250 by 250 pixels · bone marrow smear: 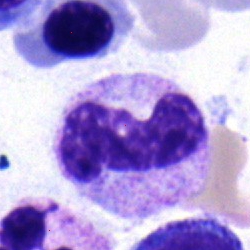 Morphological class: neutrophil (band).